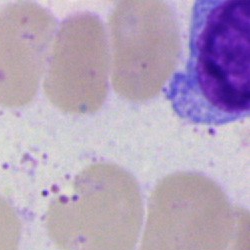Cell: artifact.